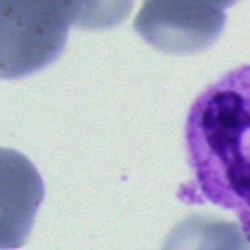
Q: What is shown here?
A: An artifact.